Bone marrow aspirate smear · brightfield microscopy, 40× oil immersion · 250 by 250 pixels.
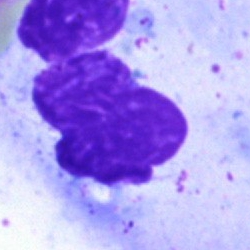
Classification — artefact.